Bone marrow smear: 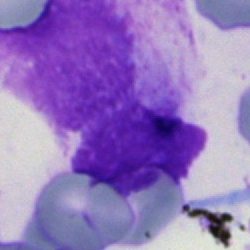

Morphology consistent with an artifact.